Bone marrow aspirate smear; 250 by 250 pixels:
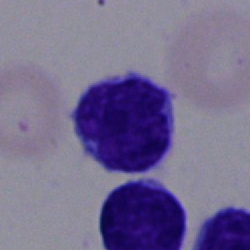Morphology — lymphocyte.